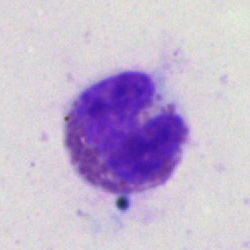 Impression → eosinophilic granulocyte.